250×250; bone marrow smear; brightfield, 40× oil-immersion objective
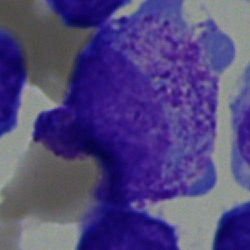

Impression → progranulocyte.